Bone marrow smear: 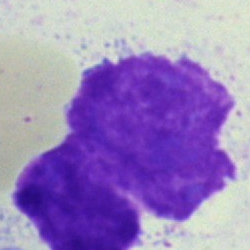
Q: What is shown here?
A: This is an artifact.